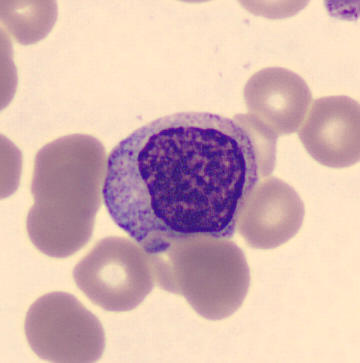

Specimen: peripheral blood smear.
Cell: myelocyte.
Lineage: myeloid.